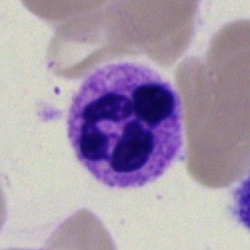
Q: What type of cell is this?
A: It is a polymorphonuclear neutrophil.